Bone marrow smear.
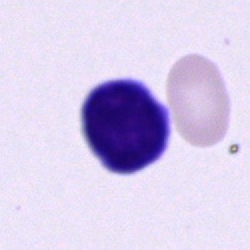

Q: What type of cell is this?
A: Unidentifiable cell.